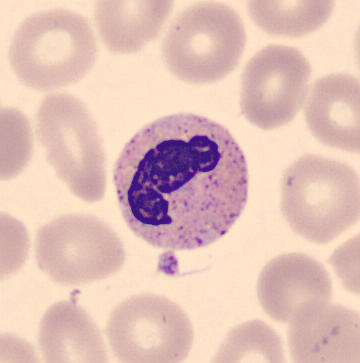

The cell shown is a neutrophil (band).